Bone marrow smear: 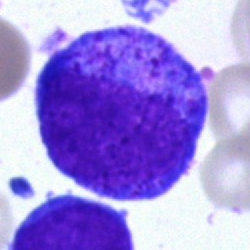
Specimen: bone marrow aspirate smear.
Cell type: promyelocyte.
Lineage: myeloid.